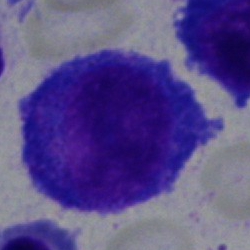

Q: What type of cell is this?
A: Proerythroblast.